40× oil immersion; bone marrow aspirate smear
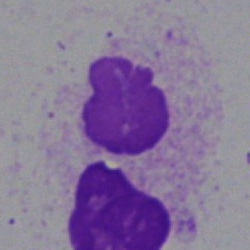{"cell_type": "artefact"}